Image size 250×250; bone marrow smear: 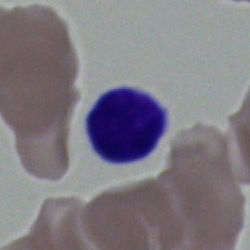Showing a lymphocyte.